Peripheral blood film: 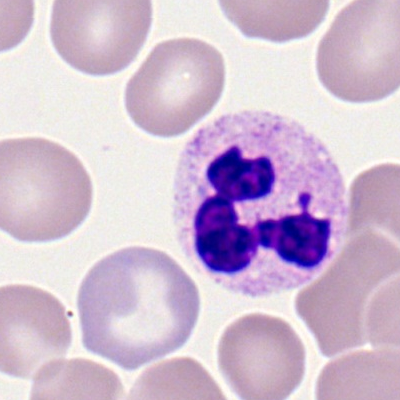

Showing a neutrophil (segmented).